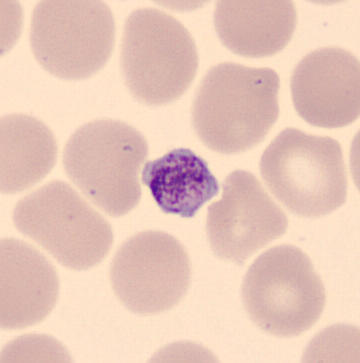Impression → platelet.
Image: Peripheral blood smear.